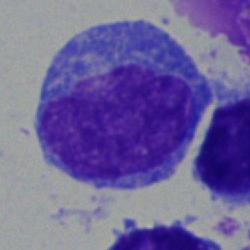Q: What cell is this?
A: This is a progranulocyte.